Bone marrow aspirate smear
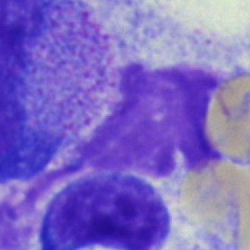
{"cell_type": "artifact"}